Bone marrow smear: 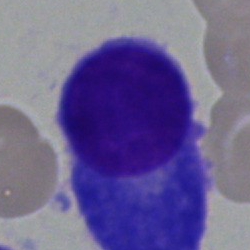

Classification: plasmacyte.